Bone marrow smear; 250×250 px; brightfield microscopy, 40× oil immersion
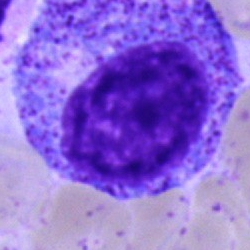Cell: promyelocyte.